Bone marrow smear.
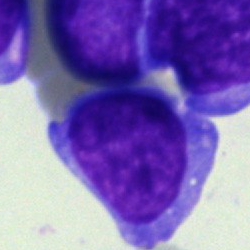

Showing a blast.